Peripheral blood smear. Romanowsky-type stain: 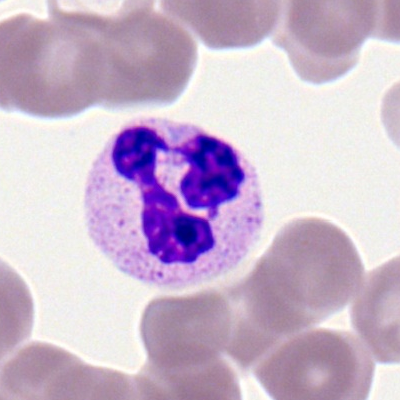

Classification — segmented neutrophil.